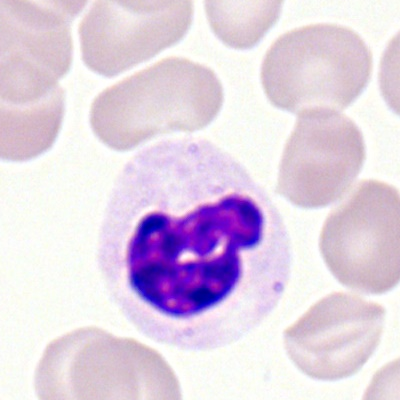Specimen: peripheral blood film.
Morphological class: segmented neutrophil.
Lineage: myeloid.